Bone marrow aspirate smear: 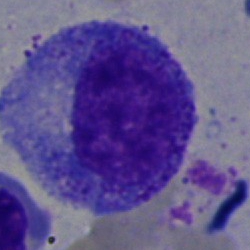

The classification is promyelocyte.